Bone marrow aspirate smear; cell of interest centered in the field:
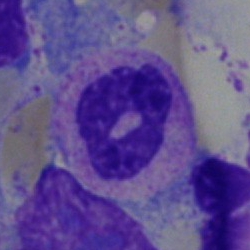
Cell at the center identified as a neutrophil (segmented).